Bone marrow smear:
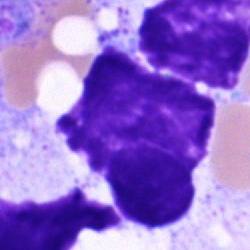 Artefact.